Bone marrow aspirate smear · brightfield microscopy, 40× oil immersion.
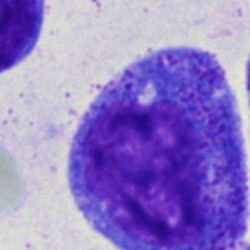The cell shown is a promyelocyte.